Bone marrow aspirate smear. 40× oil immersion. May-Grünwald-Giemsa stain
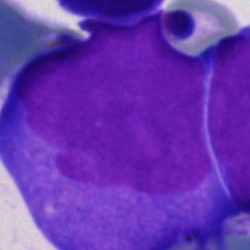
Q: Which cell type is shown here?
A: Blast.